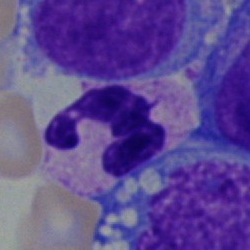

Cell = polymorphonuclear neutrophil.